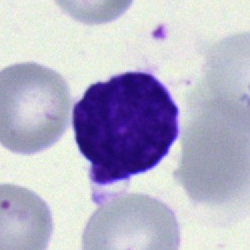
Impression → lymphocyte.